Bone marrow smear
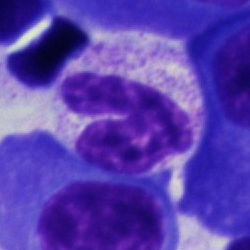

Classification = neutrophil (segmented).